Bone marrow smear — 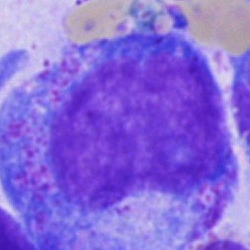
Q: Identify the cell.
A: Progranulocyte.